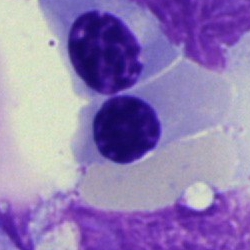

Q: Identify the cell.
A: Normoblast.